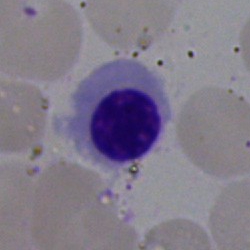Bone marrow smear showing a nucleated red cell.